Cropped around one cell. Bone marrow aspirate smear
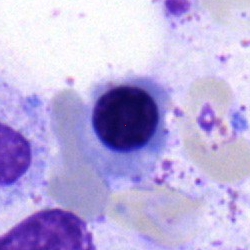

Q: What cell is this?
A: An erythroblast.